Bone marrow smear: 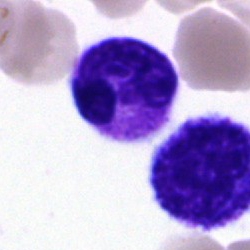
{"cell_type": "segmented neutrophil", "lineage": "myeloid"}